Bone marrow aspirate smear. Brightfield, 40× oil-immersion objective. MGG-stained.
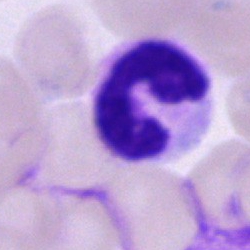

The cell shown is a neutrophil (segmented).